250×250 px · bone marrow aspirate smear — 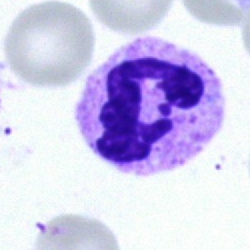Specimen: bone marrow smear.
Morphological class: polymorphonuclear neutrophil.
Lineage: myeloid.